Bone marrow aspirate smear. May-Grünwald-Giemsa/Pappenheim stain.
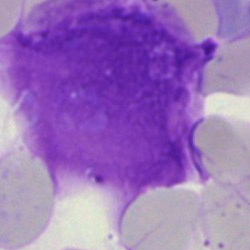 Morphology — artifact.